Bone marrow aspirate smear:
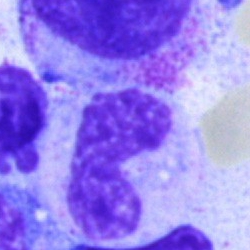

Morphological class: neutrophil (segmented).